Bone marrow aspirate smear: 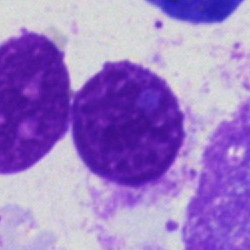
Artefact.